250×250 · bone marrow smear.
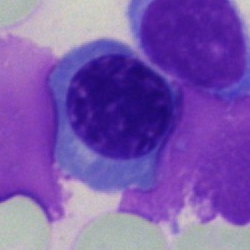
Specimen: bone marrow smear.
Cell: nucleated red blood cell.
Lineage: erythroid.